Bone marrow smear · brightfield microscopy, 40× oil immersion
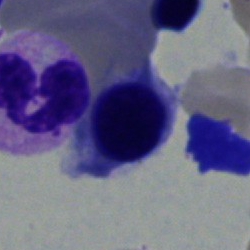{"cell_type": "nucleated red blood cell", "lineage": "erythroid"}